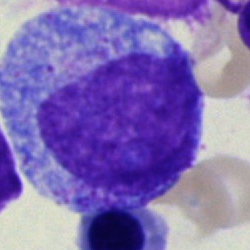

Classification: promyelocyte.